May-Grünwald-Giemsa stain · bone marrow aspirate smear
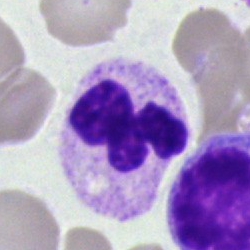

Classification — neutrophil (segmented).